Bone marrow aspirate smear:
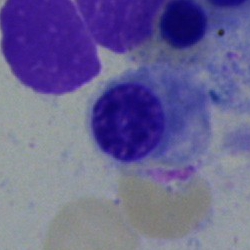
The classification is nucleated red cell.